Bone marrow smear
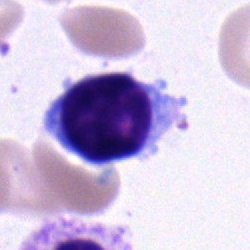

This is a lymphocyte.